Brightfield microscopy, 40× oil immersion. Bone marrow smear.
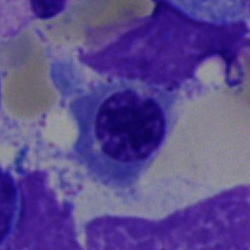 Specimen: bone marrow smear.
Morphological class: nucleated red cell.
Lineage: erythroid.